Bone marrow aspirate smear:
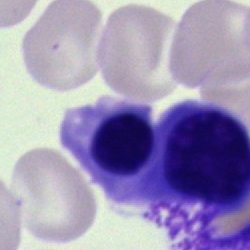
Q: What type of cell is this?
A: This is an erythroblast.